Bone marrow aspirate smear — 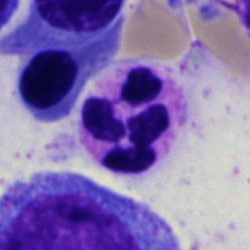

{"cell_type": "segmented neutrophil", "lineage": "myeloid"}